Bone marrow smear
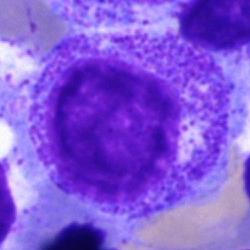

Q: Identify the cell.
A: Myelocyte.